May-Grünwald-Giemsa/Pappenheim stain; bone marrow aspirate smear: 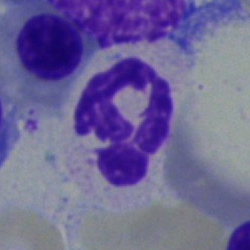Impression — polymorphonuclear neutrophil.